Cell of interest centered in the field · 250×250 px · bone marrow aspirate smear.
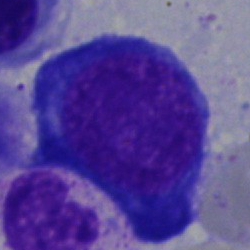The cell type is erythroblast.